Bone marrow aspirate smear:
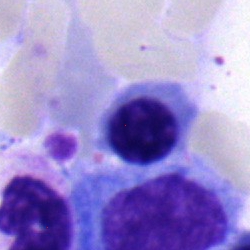
Specimen: bone marrow smear.
Cell: normoblast.